Bone marrow smear. 40× objective, oil immersion. Cropped around one cell
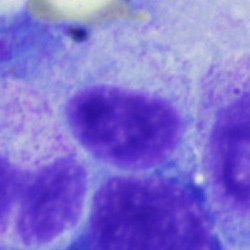 The cell shown is a lymphocyte.